Bone marrow smear; 40× objective, oil immersion; 250×250.
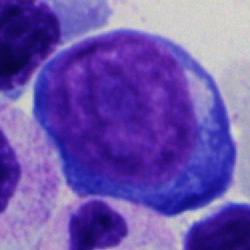 A pronormoblast.